Bone marrow aspirate smear. 250×250
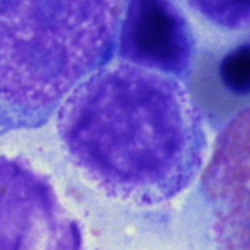 Cell at the center identified as a myelocyte.